Bone marrow smear:
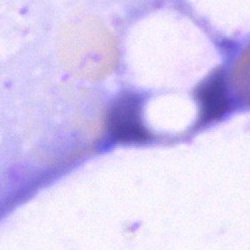

Specimen: bone marrow smear.
Cell: artefact.